Cropped around one cell; bone marrow smear.
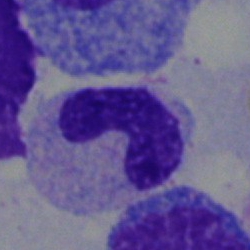
Cell — stab cell.